Pappenheim-stained. Bone marrow aspirate smear:
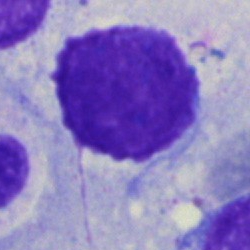
Artifact.